Bone marrow smear
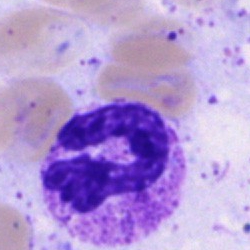Specimen: bone marrow aspirate smear.
Cell type: segmented neutrophil.
Lineage: myeloid.